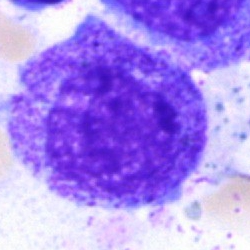

Q: What is shown here?
A: A myelocyte.